Bone marrow aspirate smear
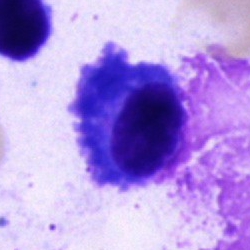 Specimen: bone marrow aspirate smear.
Cell: plasma cell.